Bone marrow aspirate smear
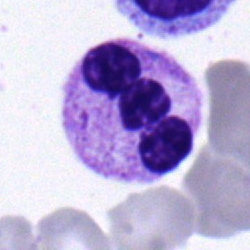
The cell shown is a segmented neutrophil.